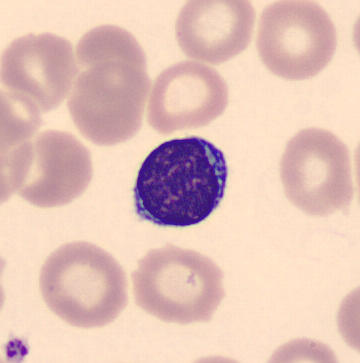

Q: What is shown here?
A: A lymphocyte.
Acquisition: Peripheral blood film.